Bone marrow aspirate smear · brightfield microscopy, 40× oil immersion:
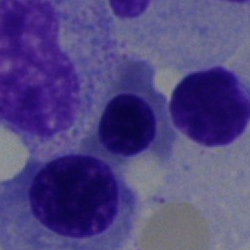This is a nucleated red cell.